Cell of interest centered in the field · bone marrow smear — 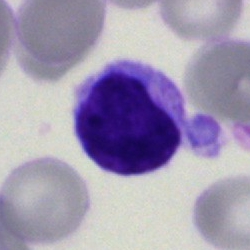Impression — lymphocyte.